Bone marrow aspirate smear.
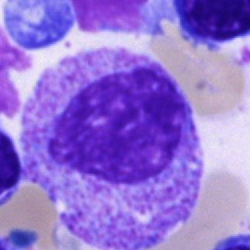
Morphological class: progranulocyte.